May-Grünwald-Giemsa/Pappenheim stain · bone marrow smear · cell of interest centered in the field: 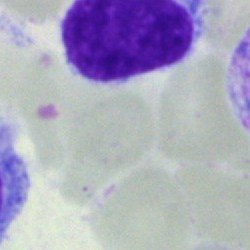
{"cell_type": "artefact"}